Brightfield microscopy, 40× oil immersion. MGG-stained. Bone marrow aspirate smear
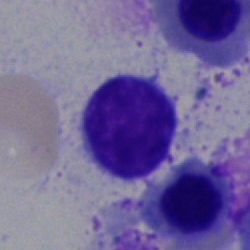Cell at the center identified as a lymphocyte.